Bone marrow smear · brightfield microscopy, 40× oil immersion · Pappenheim-stained — 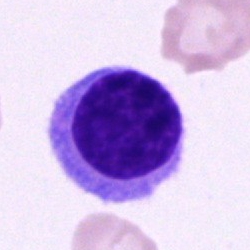{"cell_type": "lymphocyte", "lineage": "lymphoid"}